Bone marrow aspirate smear. 40× oil immersion
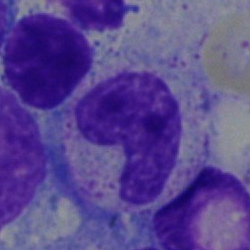 Band-form neutrophil.